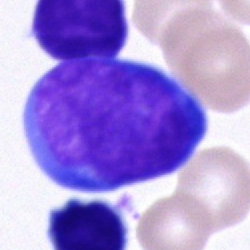
Q: What is shown here?
A: This is a pronormoblast.